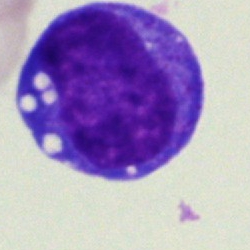Bone marrow aspirate smear, cell at the center — blast cell.